Cell of interest centered in the field. Brightfield microscopy, 40× oil immersion. Bone marrow smear
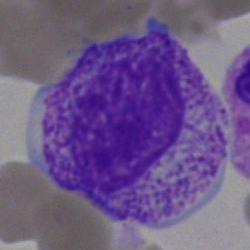Morphological class — myelocyte.